Pappenheim-stained. Bone marrow aspirate smear:
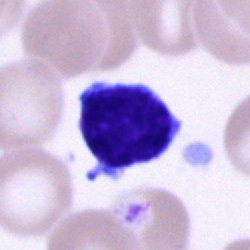

Morphological class — lymphocyte.